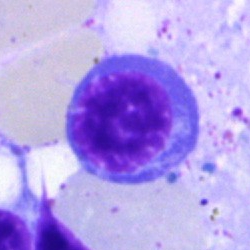
The morphological class is nucleated red cell.